May-Grünwald-Giemsa/Pappenheim stain. Bone marrow smear. 250×250 px
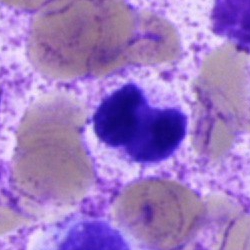Morphology consistent with a segmented neutrophil.